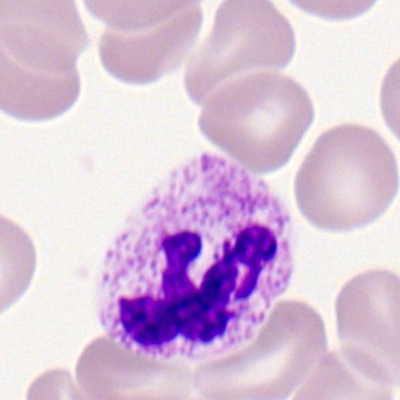

Morphological class — segmented neutrophil.